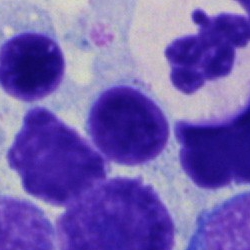

Bone marrow smear showing an erythroblast.